Bone marrow aspirate smear; single-cell crop — 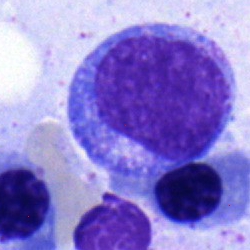
Progranulocyte.